Bone marrow smear · May-Grünwald-Giemsa stain:
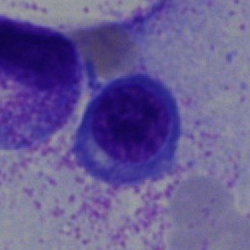

Nucleated red blood cell.